Bone marrow aspirate smear · May-Grünwald-Giemsa stain:
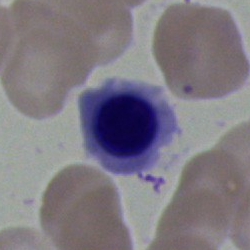
Showing a nucleated red cell.